250×250 px. Cropped around one cell. Bone marrow smear
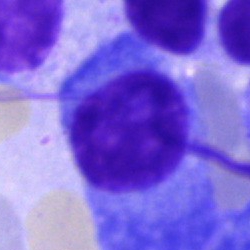 Morphology — plasmacyte.